Bone marrow smear — 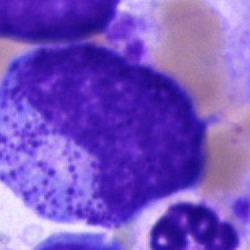
Cell: progranulocyte.